Cell of interest centered in the field. Peripheral blood smear — 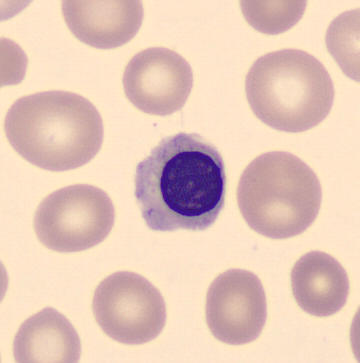Q: What is the morphological classification of this cell?
A: A nucleated red cell.